Peripheral blood smear
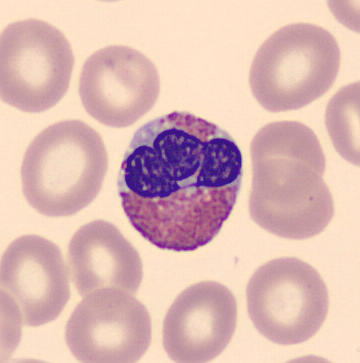
Morphological class = eosinophilic granulocyte.